Brightfield microscopy, 40× oil immersion; field centered on one cell; bone marrow aspirate smear: 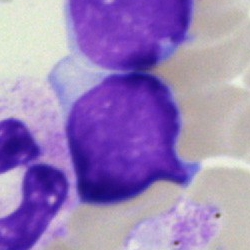
Specimen: bone marrow smear.
Morphological class: lymphocyte.